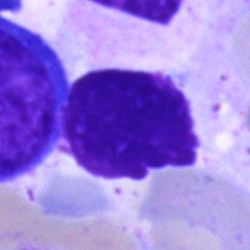 Morphological class = artefact.